May-Grünwald-Giemsa/Pappenheim stain; image size 250×250; bone marrow smear
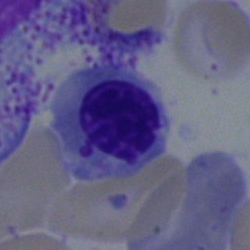 Morphology consistent with a nucleated red blood cell.